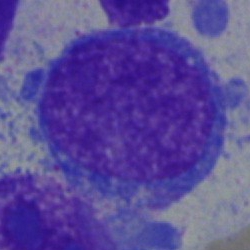 Cell type — blast.